Single-cell crop · bone marrow smear:
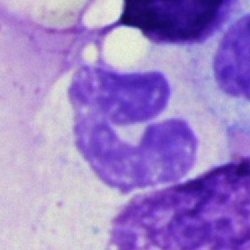

Segmented neutrophil.